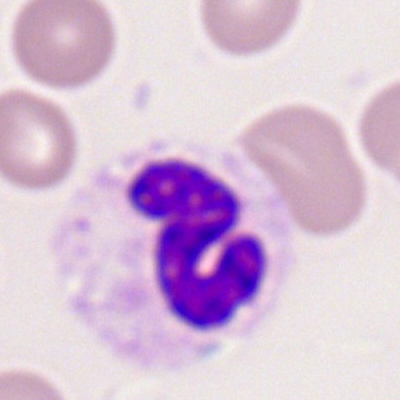Specimen: peripheral blood smear.
Cell: polymorphonuclear neutrophil.
Lineage: myeloid.